Bone marrow smear:
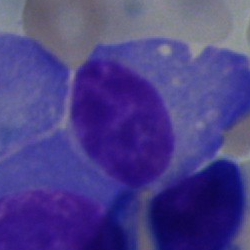
{"cell_type": "plasmacyte", "lineage": "lymphoid"}